Bone marrow aspirate smear.
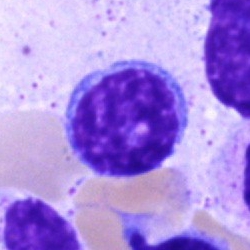
Morphology → lymphocyte.